40× oil immersion. 250×250 px. Bone marrow aspirate smear:
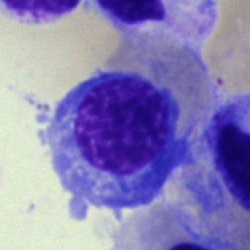

Morphology consistent with an erythroblast.